Bone marrow smear · 40× oil immersion:
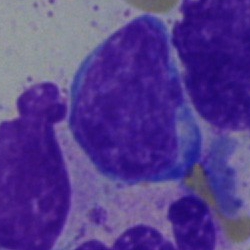Blast.